Bone marrow aspirate smear:
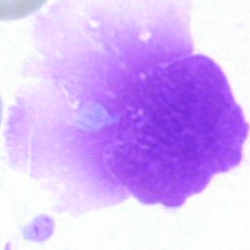 Cell type — artefact.